May-Grünwald-Giemsa/Pappenheim stain; bone marrow smear.
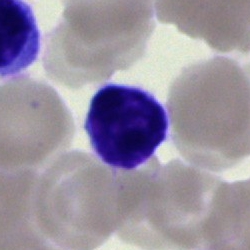
Q: Identify the cell.
A: This is a lymphocyte.